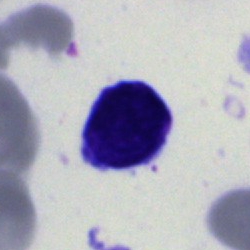
Morphology — blast.